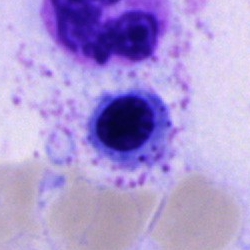
Impression — normoblast.